Bone marrow smear
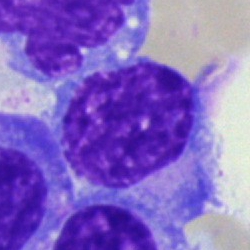Plasma cell.